Bone marrow aspirate smear: 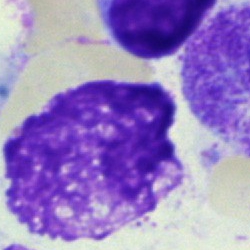
The cell shown is an artifact.